Bone marrow smear
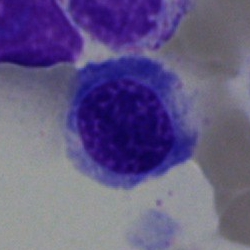
Morphology — nucleated red cell.